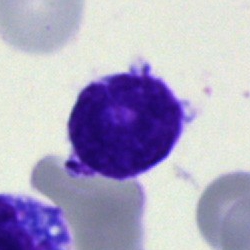

Classification — lymphocyte.